Image size 250×250. Brightfield, 40× oil-immersion objective. Bone marrow aspirate smear: 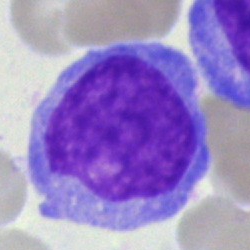Cell type — blast cell.